Bone marrow aspirate smear: 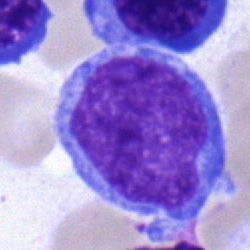
A blast.